Bone marrow aspirate smear: 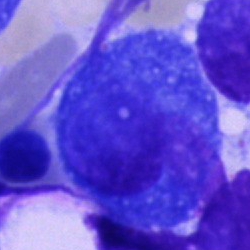
The morphological class is plasma cell.